Bone marrow aspirate smear.
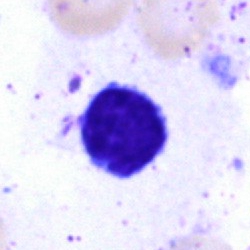

The cell shown is a lymphocyte.